Bone marrow smear. Single-cell crop — 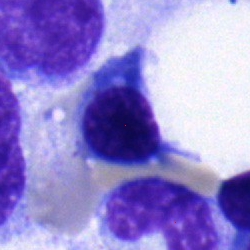 Q: What cell is this?
A: It is a nucleated red blood cell.